Bone marrow smear.
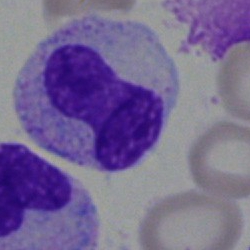
The classification is metamyelocyte.